MGG-stained · 250×250 · bone marrow aspirate smear
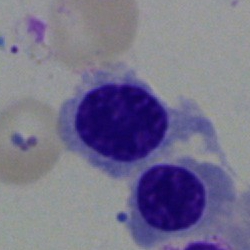 Specimen: bone marrow aspirate smear.
Cell: erythroblast.